Bone marrow aspirate smear: 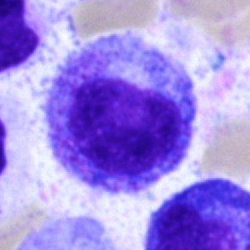

Cell at the center identified as a promyelocyte.